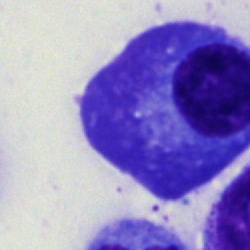Cell: plasmacyte.